Single-cell crop. Bone marrow aspirate smear.
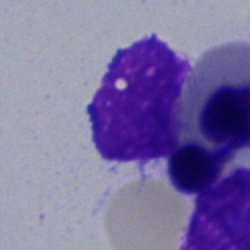 Showing an artifact.